Bone marrow aspirate smear · 250×250 · field centered on one cell: 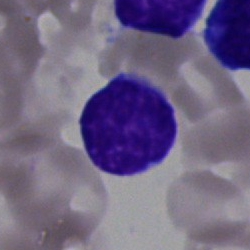Q: What is the morphological classification of this cell?
A: This is a lymphocyte.